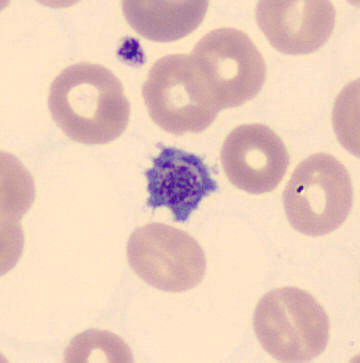Q: What is shown here?
A: Platelet. Acquisition: Peripheral blood film.